250 by 250 pixels. Bone marrow smear:
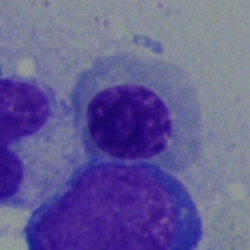Morphology → erythroblast.